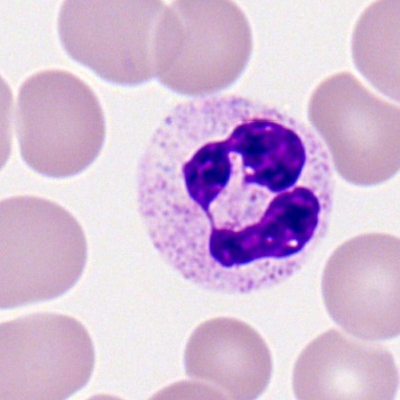Cell at the center identified as a segmented neutrophil.